Bone marrow smear — 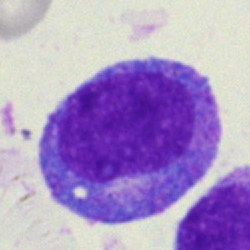

The classification is promyelocyte.